Bone marrow smear · May-Grünwald-Giemsa/Pappenheim stain: 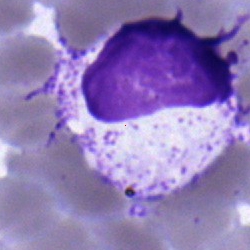

{"cell_type": "myelocyte"}